Bone marrow aspirate smear — 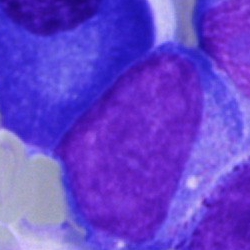 Cell type = blast.